40× oil immersion. Bone marrow smear. Single-cell crop:
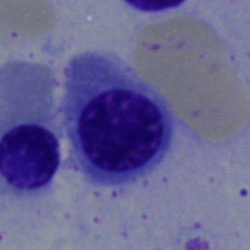
Q: What is shown here?
A: It is a nucleated red blood cell.